Bone marrow aspirate smear; 40× objective, oil immersion.
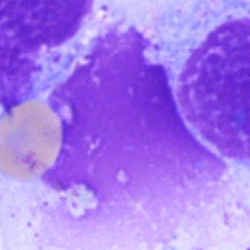 Q: What is shown here?
A: This is an artefact.